Bone marrow smear.
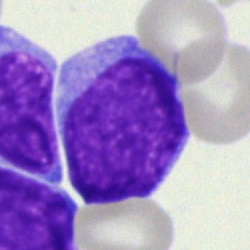
Cell at the center identified as a blast.